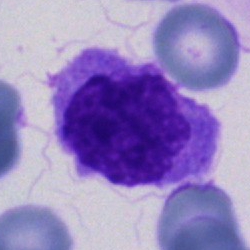
The cell shown is a monocyte.